Bone marrow aspirate smear.
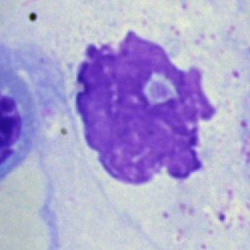

Q: What is shown here?
A: It is an artifact.